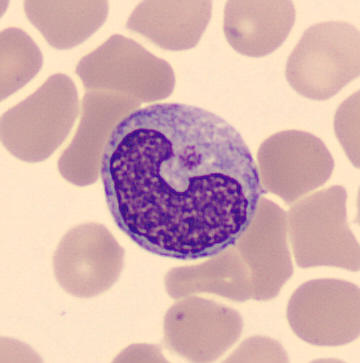Image: Peripheral blood film · MGG stain · CellaVision DM96 digital cell image. Cell: monocyte.